Bone marrow smear:
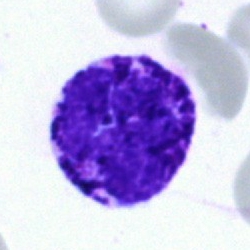Specimen: bone marrow aspirate smear.
Cell: basophilic granulocyte.
Lineage: myeloid.